Pappenheim-stained · bone marrow smear: 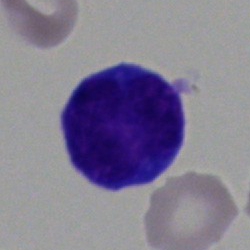
Cell = blast.